Bone marrow smear — 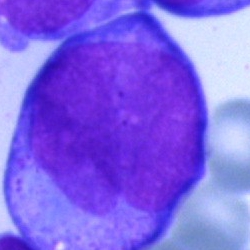
Specimen: bone marrow aspirate smear.
Cell type: blast.